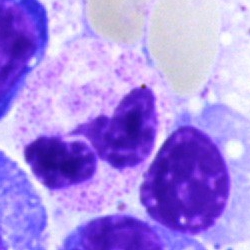Morphology consistent with a neutrophil (segmented).